Cropped around one cell · brightfield, 40× oil-immersion objective · bone marrow smear:
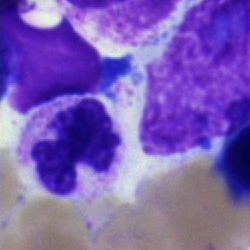
This is a neutrophil (segmented).